Bone marrow aspirate smear. Brightfield, 40× oil-immersion objective — 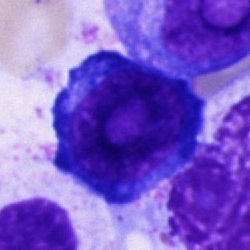{"cell_type": "pronormoblast"}